Bone marrow aspirate smear: 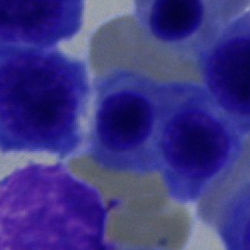Q: What is the morphological classification of this cell?
A: Erythroblast.